Bone marrow aspirate smear:
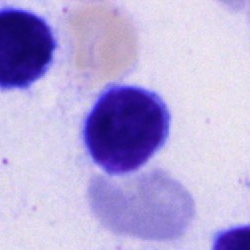Cell at the center identified as a lymphocyte.